Image size 250×250. Bone marrow aspirate smear
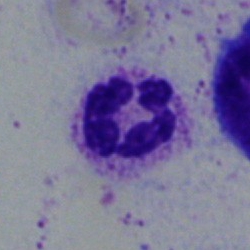

The cell shown is a neutrophil (segmented).